Bone marrow aspirate smear: 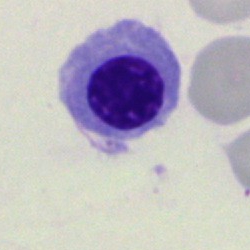

Cell = nucleated red cell.